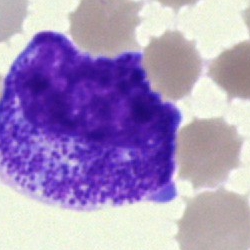

Specimen: bone marrow aspirate smear.
Cell type: progranulocyte.